Bone marrow aspirate smear.
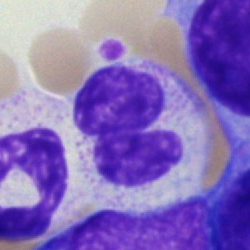 Showing a polymorphonuclear neutrophil.